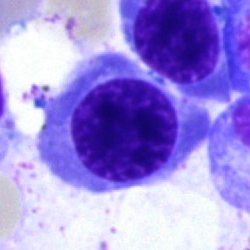

The cell is normoblast.